Bone marrow smear: 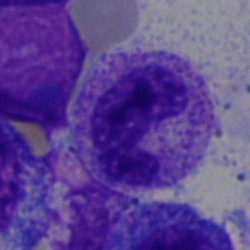 Morphology consistent with a stab cell.